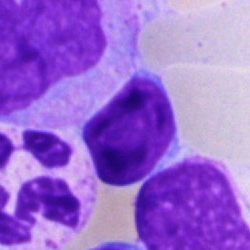
A lymphocyte.